40× oil immersion. Bone marrow smear. 250×250 — 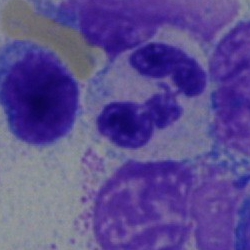A neutrophil (segmented).